Pappenheim-stained. Bone marrow aspirate smear.
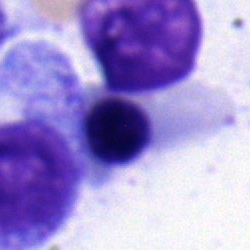Showing a normoblast.